Bone marrow aspirate smear. Cropped around one cell: 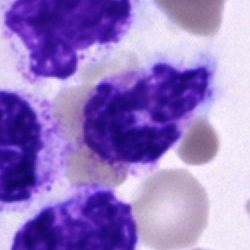 This is a segmented neutrophil.